Bone marrow aspirate smear:
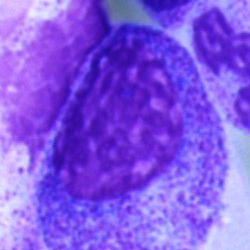 Q: What type of cell is this?
A: A myelocyte.